Pappenheim-stained · bone marrow smear · image size 250×250: 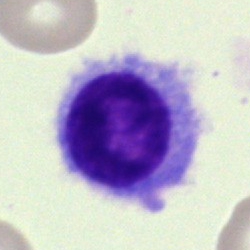Morphology → hairy cell.